Peripheral blood film; brightfield, 100× oil-immersion objective
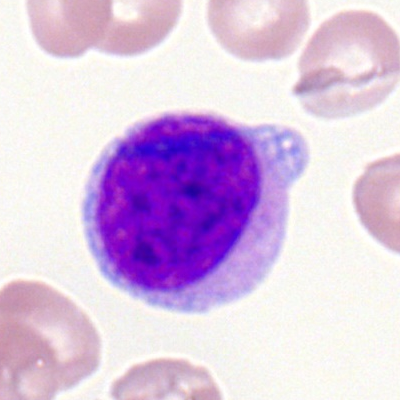Morphological class = myeloblast.